Bone marrow smear:
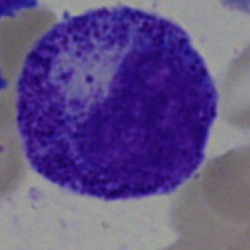This is a promyelocyte.